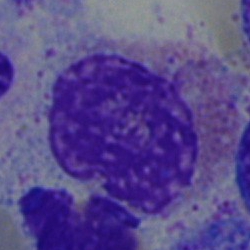An eosinophil.